Image size 250×250 · 40× oil immersion · bone marrow smear — 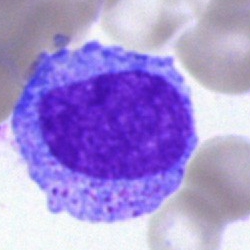
The cell type is progranulocyte.